Bone marrow smear. May-Grünwald-Giemsa/Pappenheim stain: 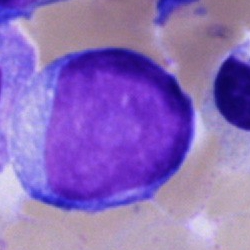 Impression — blast.